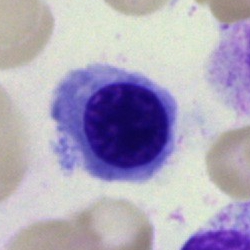

Q: What is shown here?
A: This is a nucleated red blood cell.